Bone marrow smear; field centered on one cell
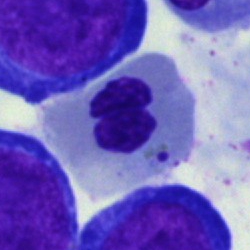Morphological class = nucleated red blood cell.